Bone marrow aspirate smear.
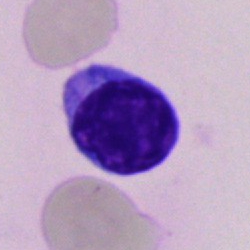

Q: What is shown here?
A: This is a lymphocyte.